Bone marrow aspirate smear — 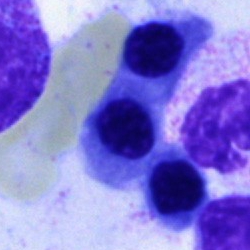
This is a nucleated red blood cell.